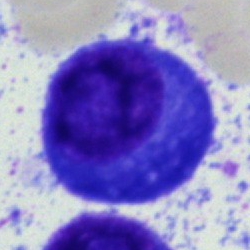 Bone marrow smear showing a plasma cell.